Bone marrow aspirate smear · single-cell crop — 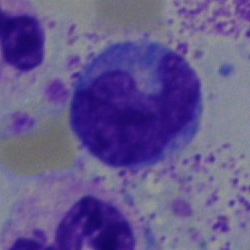

Specimen: bone marrow aspirate smear.
Cell: monocyte.
Lineage: myeloid.